Bone marrow aspirate smear: 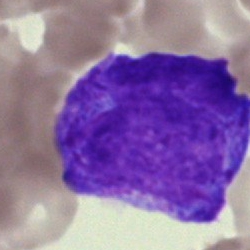
Specimen: bone marrow smear.
Morphological class: faggot cell.